Peripheral blood film. Image size 400×400: 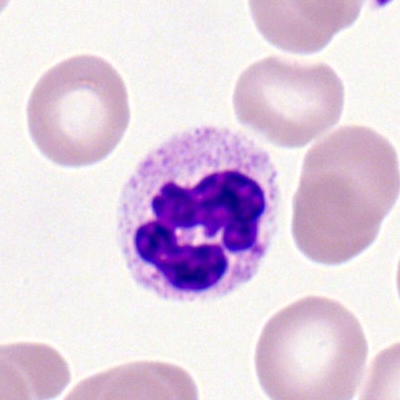Q: What is the morphological classification of this cell?
A: A polymorphonuclear neutrophil.